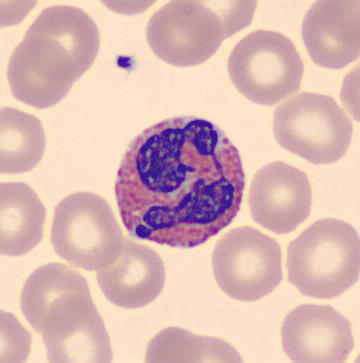

Peripheral blood smear.
This is an eosinophilic granulocyte.